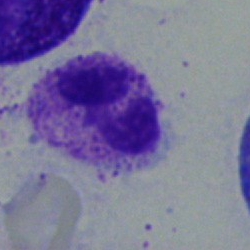

Q: Identify the cell.
A: A segmented neutrophil.